Bone marrow aspirate smear: 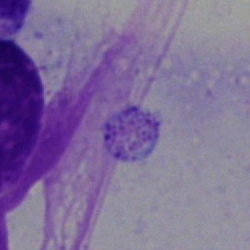

Specimen: bone marrow aspirate smear.
Morphological class: artefact.